Peripheral blood smear · image size 400×400
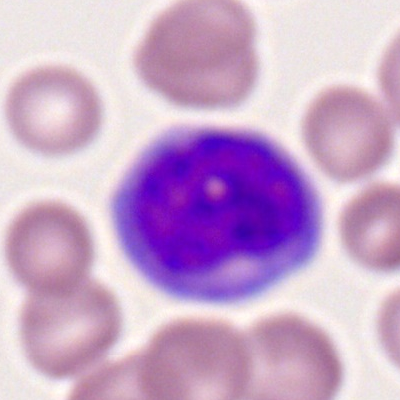

Q: What is shown here?
A: A monocyte.